40× objective, oil immersion · bone marrow aspirate smear:
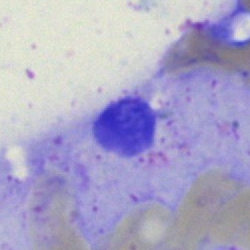Cell type = artefact.